Bone marrow aspirate smear.
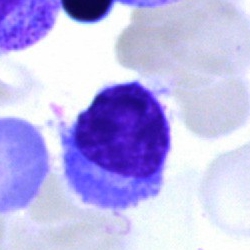 Showing a lymphocyte.